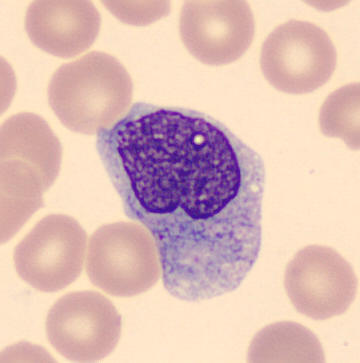 Q: Identify the cell.
A: A monocyte.